Peripheral blood film:
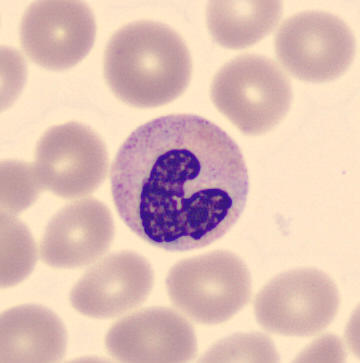
The morphological class is band neutrophil.